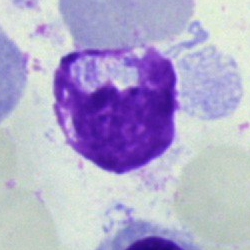
Morphology consistent with an artifact.